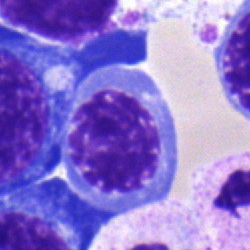 Morphology → nucleated red blood cell.